250×250 px; bone marrow smear.
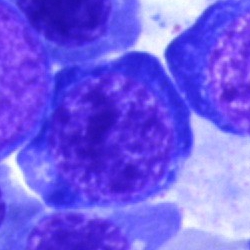
Specimen: bone marrow aspirate smear.
Cell: normoblast.
Lineage: erythroid.